Pappenheim-stained; bone marrow aspirate smear; brightfield, 40× oil-immersion objective:
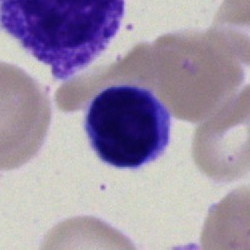A lymphocyte.